Bone marrow aspirate smear — 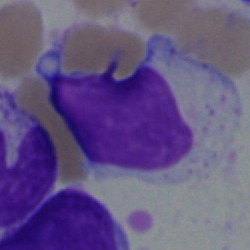 {"cell_type": "lymphocyte", "lineage": "lymphoid"}